100× oil immersion · 400×400 · peripheral blood smear:
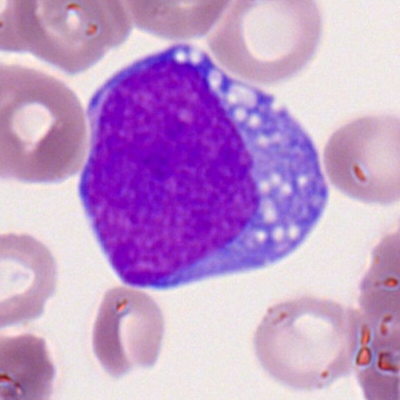

Showing a myeloblast.